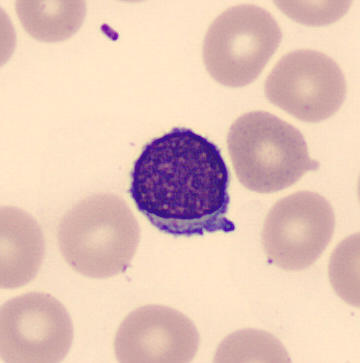 Acquisition: Peripheral blood smear.
Morphological class — lymphocyte.